Peripheral blood film; cell of interest centered in the field; 100× objective, oil immersion:
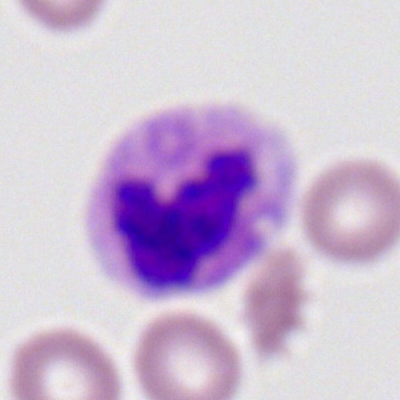

Q: What is the morphological classification of this cell?
A: It is a polymorphonuclear neutrophil.